Bone marrow aspirate smear.
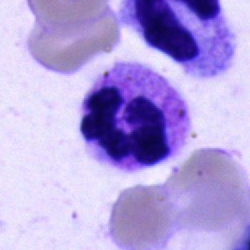 Morphology consistent with a segmented neutrophil.